MGG-stained · cell of interest centered in the field · bone marrow smear:
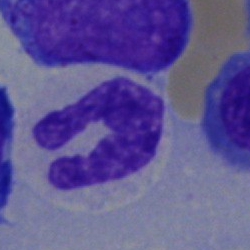 Specimen: bone marrow aspirate smear.
Cell type: segmented neutrophil.